Bone marrow aspirate smear — 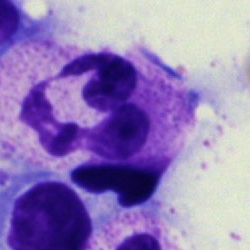

This is a polymorphonuclear neutrophil.